Bone marrow aspirate smear · May-Grünwald-Giemsa stain: 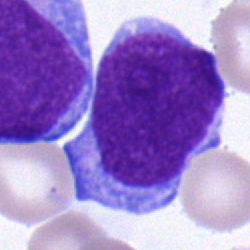Q: What cell is this?
A: Blast.